Bone marrow smear.
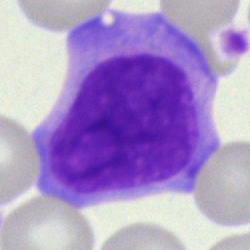 Q: What is shown here?
A: A lymphocyte (immature).